40× objective, oil immersion. Bone marrow aspirate smear:
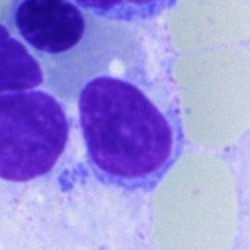 Q: What cell is this?
A: This is a lymphocyte.